Single-cell crop. Bone marrow aspirate smear
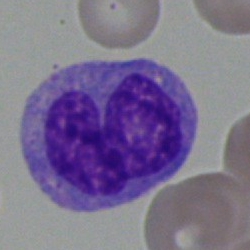
Morphological class — monocyte.